Cropped around one cell; 40× oil immersion; bone marrow aspirate smear.
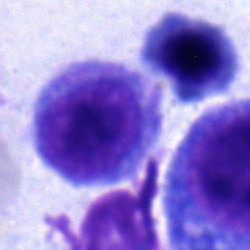Morphological class — lymphocyte.